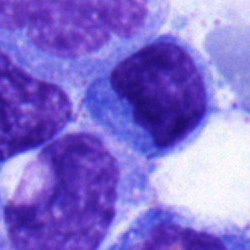 Cell type — lymphocyte.